Bone marrow aspirate smear · 40× objective, oil immersion — 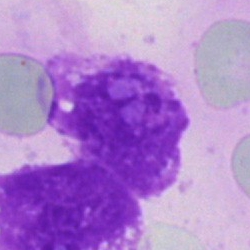 This is an artefact.